Bone marrow aspirate smear: 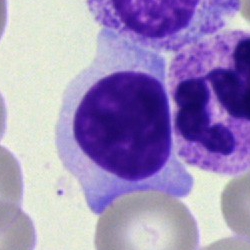The cell shown is a lymphocyte.